MGG-stained · bone marrow aspirate smear: 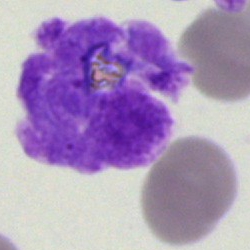Q: What is shown here?
A: Artefact.